Bone marrow smear: 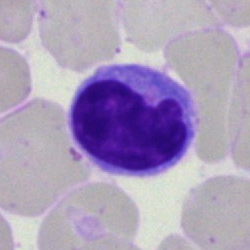
Cell — lymphocyte.